Bone marrow smear.
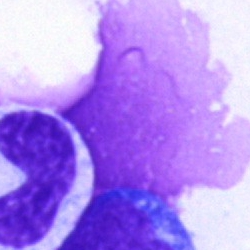

Cell = artifact.